May-Grünwald-Giemsa/Pappenheim stain; bone marrow smear:
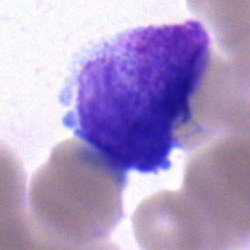Specimen: bone marrow smear.
Classification: blast cell.